Bone marrow smear. 250 by 250 pixels. MGG-stained
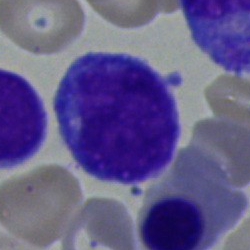 Q: What is the morphological classification of this cell?
A: It is a normoblast.